250×250 px; bone marrow aspirate smear.
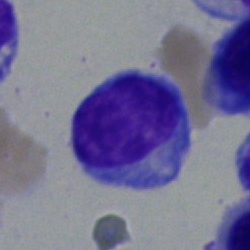 Cell = lymphocyte.